Bone marrow aspirate smear: 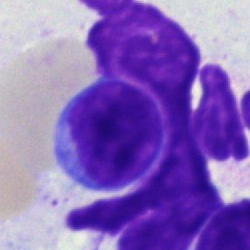
Q: Identify the cell.
A: This is a lymphocyte.